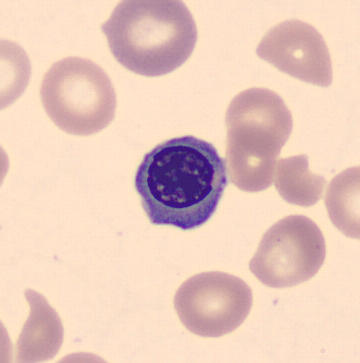 Peripheral blood film.

Cell at the center identified as an erythroblast.